Bone marrow smear. Brightfield microscopy, 40× oil immersion — 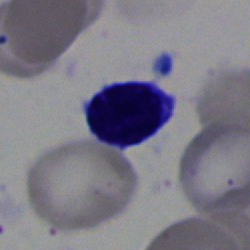 Cell: artifact.